Bone marrow smear; single-cell crop
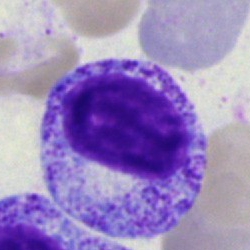Specimen: bone marrow aspirate smear.
Morphological class: myelocyte.
Lineage: myeloid.